250×250. Bone marrow aspirate smear — 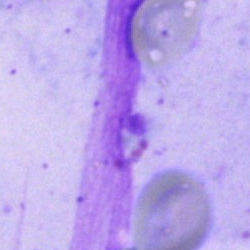
Morphology — artefact.